Bone marrow aspirate smear
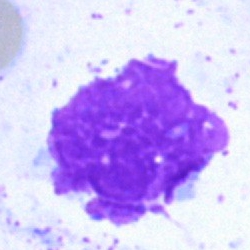 Showing an artefact.